Bone marrow smear — 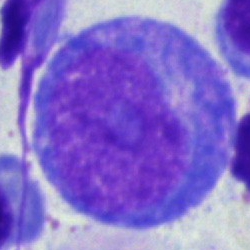
This is a promyelocyte.